Bone marrow aspirate smear: 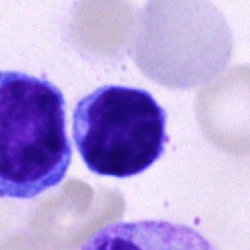
Lymphocyte.